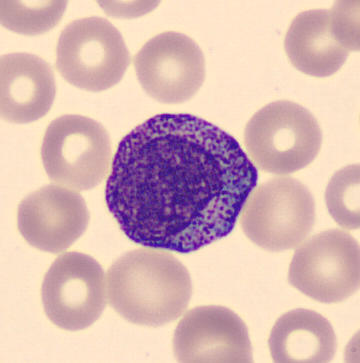
Identified as a progranulocyte. Peripheral blood smear.